Bone marrow aspirate smear.
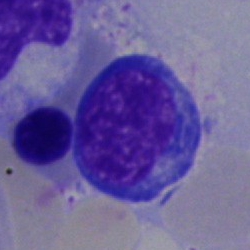 Cell: normoblast.